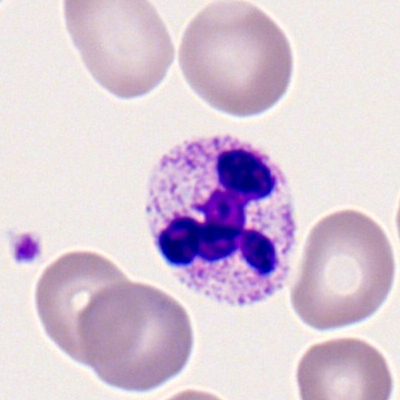 {"cell_type": "neutrophil (segmented)", "lineage": "myeloid"}